Bone marrow smear: 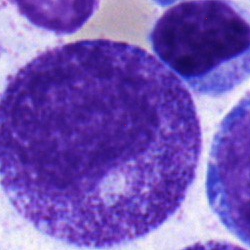
{"cell_type": "promyelocyte", "lineage": "myeloid"}